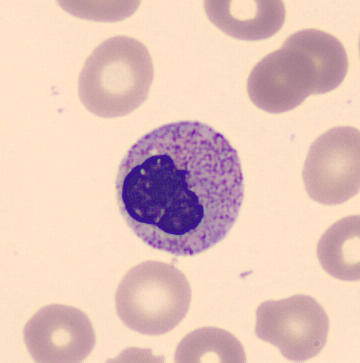 The cell type is metamyelocyte.